Bone marrow smear; May-Grünwald-Giemsa/Pappenheim stain; 40× objective, oil immersion.
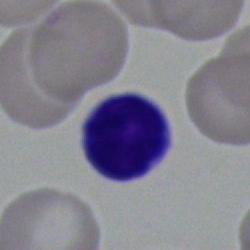

Impression → lymphocyte.